Bone marrow smear; single-cell crop — 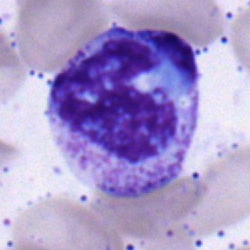
Band-form neutrophil.